Bone marrow smear; 250 by 250 pixels:
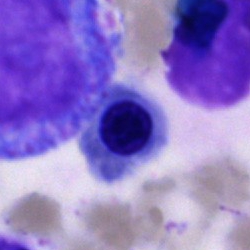

Cell: nucleated red cell.